Bone marrow aspirate smear — 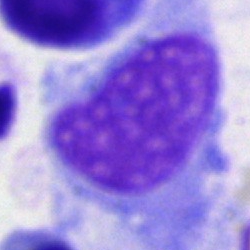Specimen: bone marrow smear.
Cell type: unidentifiable cell.